Bone marrow aspirate smear:
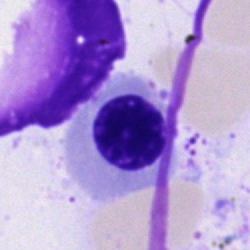

Morphology — erythroblast.